Peripheral blood smear
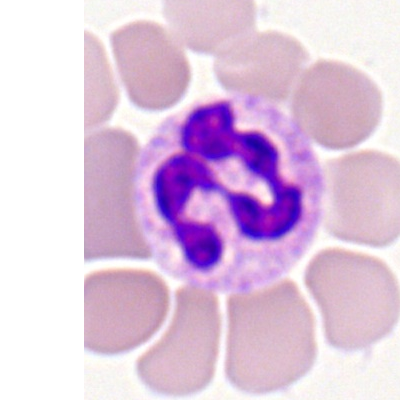

Cell type — neutrophil (segmented).